250 by 250 pixels; bone marrow smear — 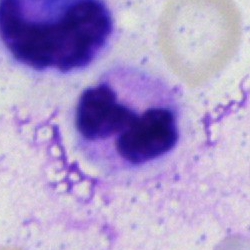

The cell shown is a neutrophil (segmented).